Bone marrow aspirate smear. Single-cell crop. 250×250 px
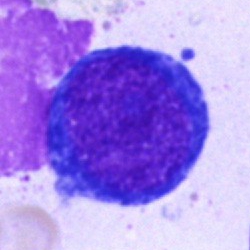

A pronormoblast.